Brightfield, 40× oil-immersion objective; bone marrow smear.
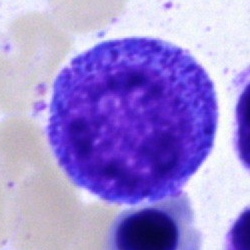Specimen: bone marrow aspirate smear.
Cell: promyelocyte.